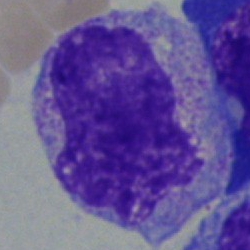

Q: Identify the cell.
A: It is a myelocyte.